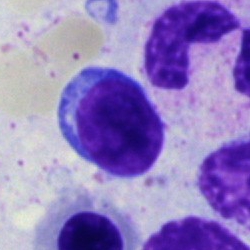 Cell — lymphocyte.